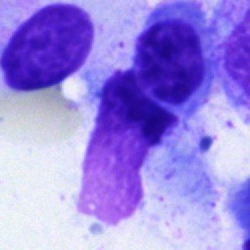
Specimen: bone marrow aspirate smear.
Classification: artefact.